Peripheral blood smear: 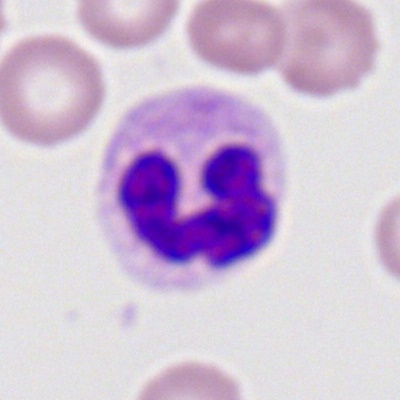

This is a segmented neutrophil.